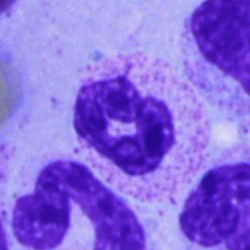

Classification: neutrophil (segmented).